Bone marrow smear: 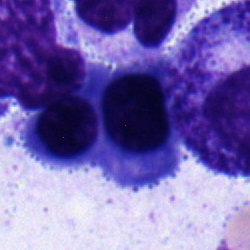Impression → erythroblast.